Bone marrow smear:
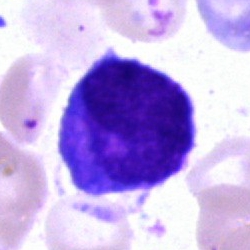

Morphology — blast.